Bone marrow aspirate smear
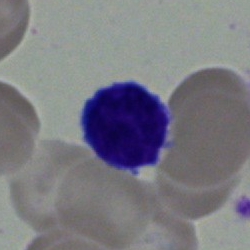Classification = lymphocyte.